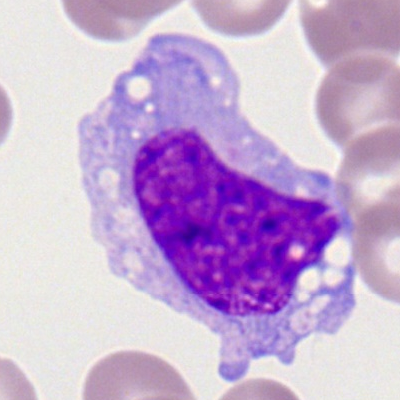

Q: Identify the cell.
A: A monocyte.